Bone marrow smear — 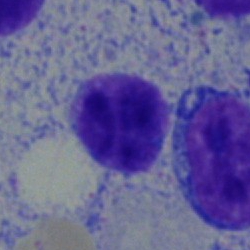 Morphology consistent with a lymphocyte.